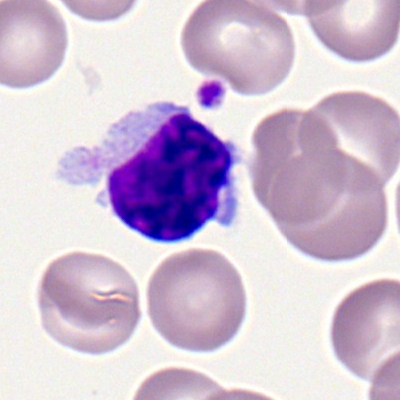
Classification: lymphocyte.